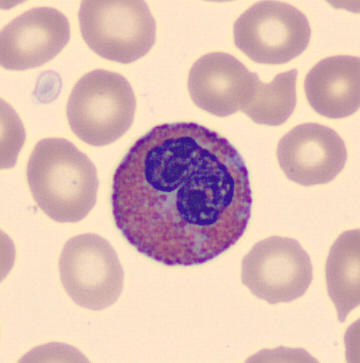 Morphology — eosinophil.